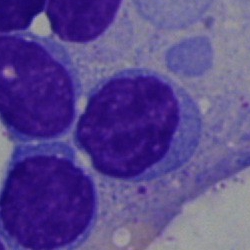

Q: Which cell type is shown here?
A: Lymphocyte.